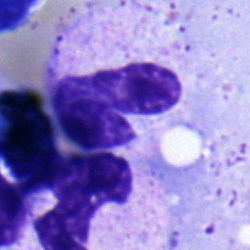

Impression — stab cell.